Bone marrow smear:
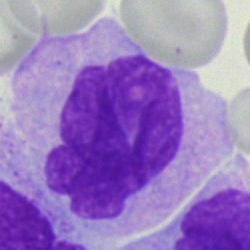
Cell type — monocyte.